Bone marrow smear; 40× oil immersion; cell of interest centered in the field:
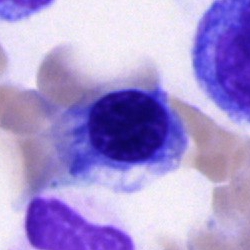

Impression → nucleated red blood cell.